Bone marrow aspirate smear: 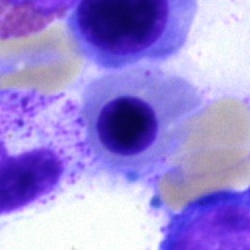
Morphology consistent with a normoblast.